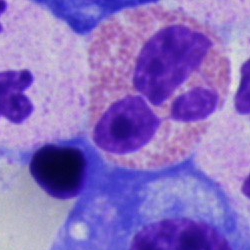
This is an eosinophil.